Single-cell crop. Bone marrow aspirate smear: 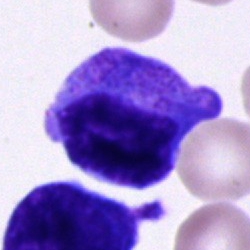Impression → unidentifiable cell.